Bone marrow smear: 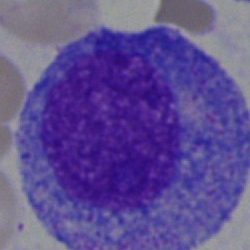 A progranulocyte.